Bone marrow smear
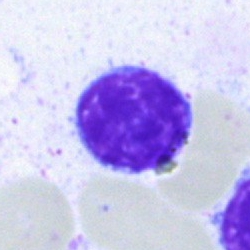

Cell type — lymphocyte.